Bone marrow smear
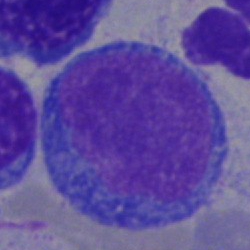
Morphology consistent with a pronormoblast.